Bone marrow aspirate smear.
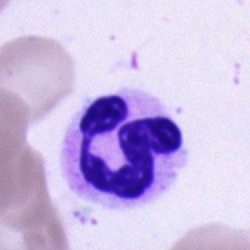

{"cell_type": "segmented neutrophil"}